Bone marrow smear: 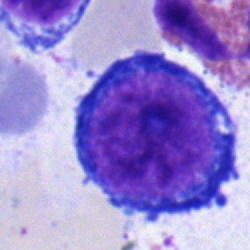
Cell = pronormoblast.